Bone marrow aspirate smear
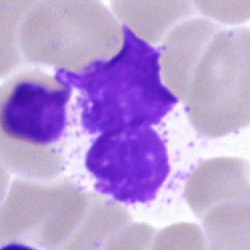Cell — artefact.